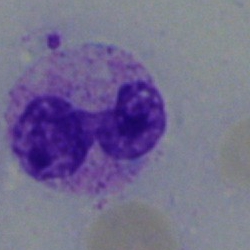Morphological class = neutrophil (segmented).